Bone marrow smear
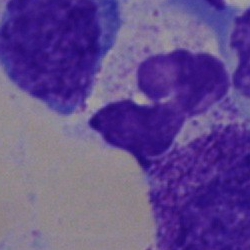

This is a polymorphonuclear neutrophil.